Bone marrow aspirate smear; cropped around one cell:
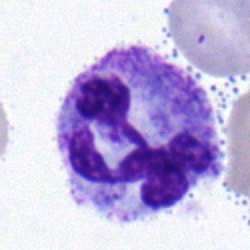This is a polymorphonuclear neutrophil.